Bone marrow smear. MGG-stained
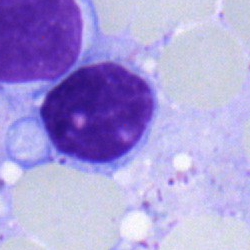The cell shown is a lymphocyte.